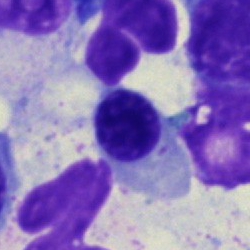

{"cell_type": "erythroblast"}